Bone marrow smear · single-cell crop — 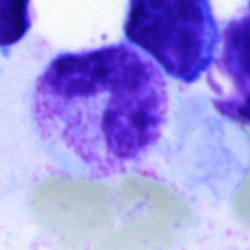
The cell shown is a neutrophil (band).